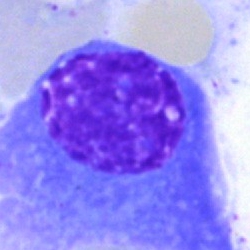 Bone marrow aspirate smear, cell at the center — plasma cell.